Cell of interest centered in the field; bone marrow smear — 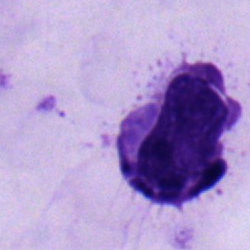

The classification is neutrophil (segmented).